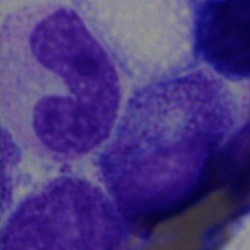
Q: What is shown here?
A: A band-form neutrophil.